Bone marrow aspirate smear:
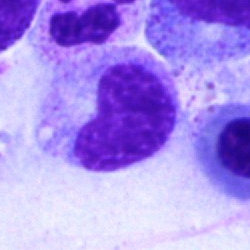

Specimen: bone marrow smear.
Classification: metamyelocyte.